Bone marrow aspirate smear:
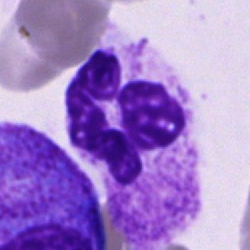
Impression — neutrophil (segmented).